Bone marrow smear. Field centered on one cell.
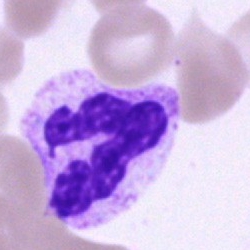 Q: What cell is this?
A: This is a neutrophil (segmented).